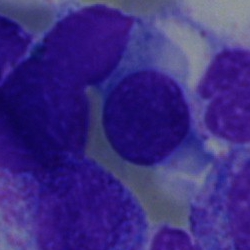
The cell type is nucleated red blood cell.